Bone marrow smear.
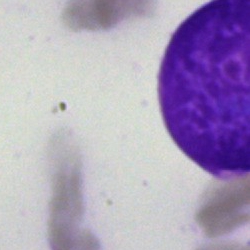 Morphological class — artefact.